May-Grünwald-Giemsa stain. Bone marrow aspirate smear.
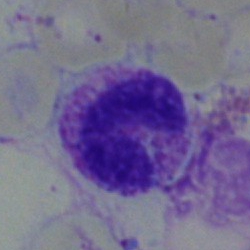A neutrophil (band).